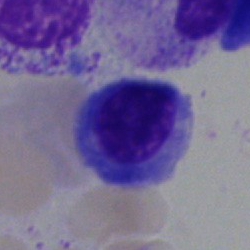 Bone marrow smear showing a normoblast.